May-Grünwald-Giemsa/Pappenheim stain · 250 by 250 pixels · bone marrow aspirate smear: 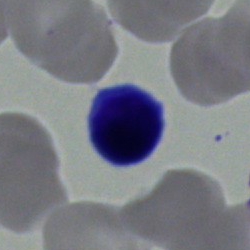

Cell at the center identified as a lymphocyte.